Bone marrow aspirate smear
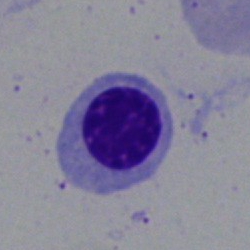

Showing a nucleated red cell.